Brightfield, 40× oil-immersion objective · bone marrow aspirate smear.
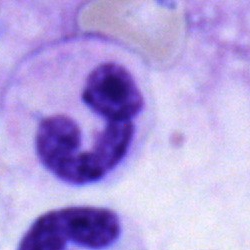 {"cell_type": "stab cell", "lineage": "myeloid"}